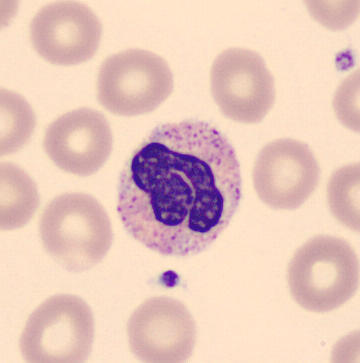Band neutrophil.
MGG-stained · peripheral blood film.